Bone marrow aspirate smear:
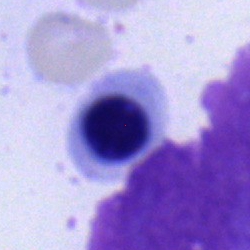
Q: Identify the cell.
A: A nucleated red cell.